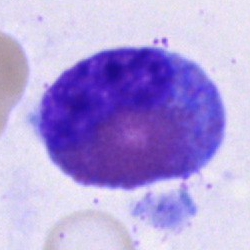
Classification = eosinophilic granulocyte.